Bone marrow smear:
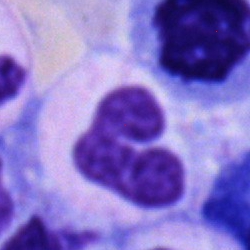 This is a neutrophil (segmented).